May-Grünwald-Giemsa/Pappenheim stain. Bone marrow smear.
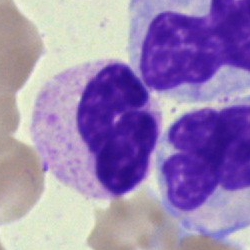A neutrophil (segmented).